Bone marrow aspirate smear — 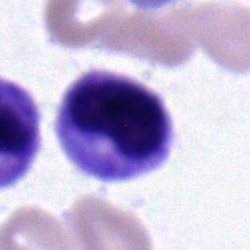
This is a metamyelocyte.